Brightfield, 40× oil-immersion objective. Field centered on one cell. Bone marrow aspirate smear
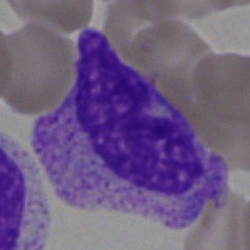Cell type: myelocyte.